May Grünwald-Giemsa stain. Peripheral blood smear:
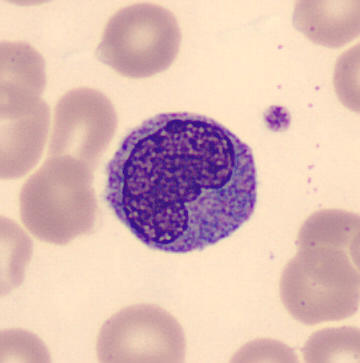Q: What is the morphological classification of this cell?
A: This is a monocyte.